40× oil immersion; bone marrow aspirate smear — 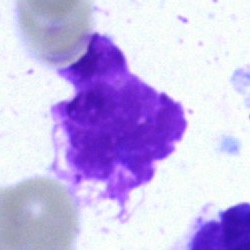 The cell shown is an artifact.